Bone marrow aspirate smear
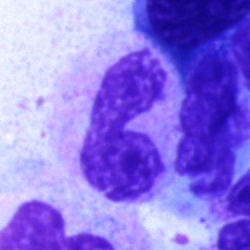

This is a polymorphonuclear neutrophil.